Field centered on one cell · MGG-stained · bone marrow aspirate smear
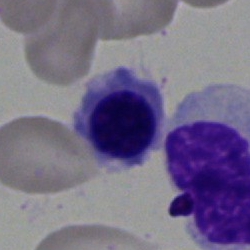 The cell is normoblast.